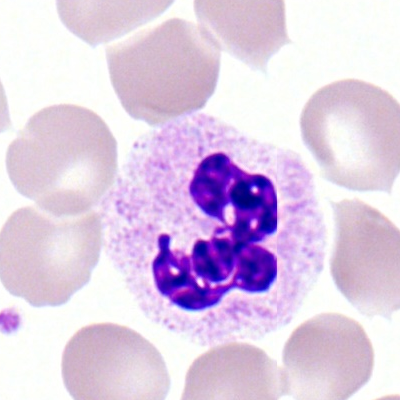 Specimen: peripheral blood smear.
Morphological class: neutrophil (segmented).
Lineage: myeloid.